Brightfield microscopy, 40× oil immersion. Bone marrow aspirate smear — 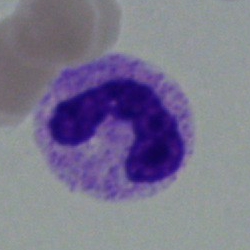 Impression → stab cell.